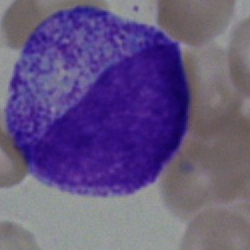

{"cell_type": "myelocyte"}